Brightfield, 100× oil-immersion objective · Romanowsky stain · peripheral blood film.
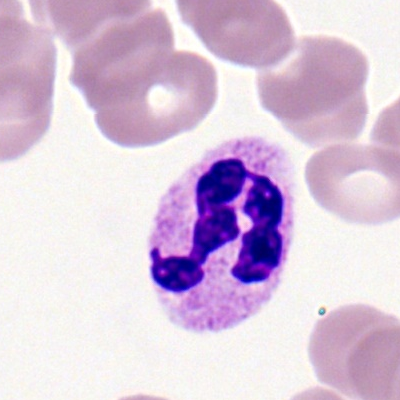
Showing a neutrophil (segmented).